400 by 400 pixels · single-cell crop · peripheral blood smear: 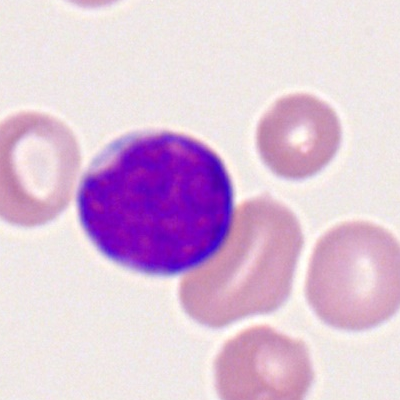
Morphology → myeloblast.